Bone marrow smear.
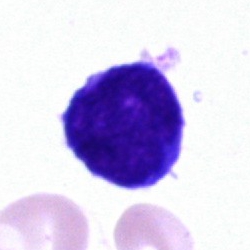 Q: What is the morphological classification of this cell?
A: A blast.